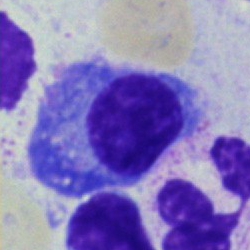Single-cell crop from a bone marrow smear: plasmacyte.